Bone marrow aspirate smear — 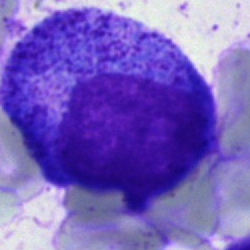 {"cell_type": "progranulocyte", "lineage": "myeloid"}